40× oil immersion · bone marrow aspirate smear:
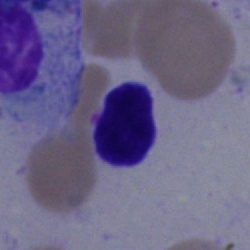 Q: What is shown here?
A: It is an artefact.